Bone marrow aspirate smear; cropped around one cell — 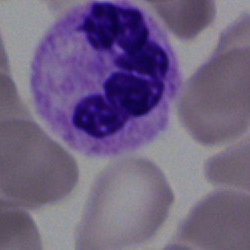 This is a polymorphonuclear neutrophil.